Bone marrow smear
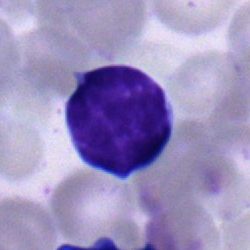Specimen: bone marrow smear.
Classification: lymphocyte.
Lineage: lymphoid.